Bone marrow aspirate smear. Brightfield microscopy, 40× oil immersion: 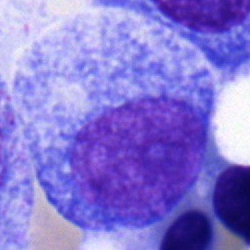
Morphological class — progranulocyte.